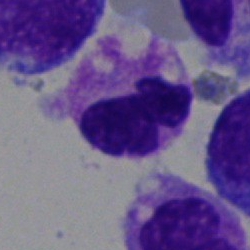

Segmented neutrophil.